Image size 250×250 · bone marrow aspirate smear — 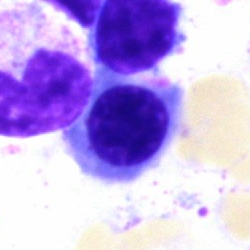 Nucleated red blood cell.